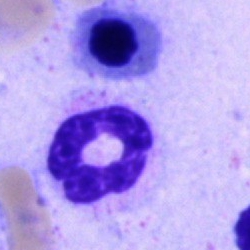
Cell: polymorphonuclear neutrophil.